Bone marrow smear; brightfield microscopy, 40× oil immersion; image size 250×250
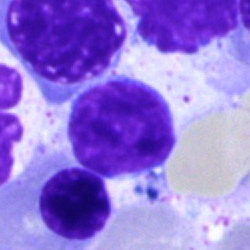
Showing a lymphocyte.